Bone marrow aspirate smear — 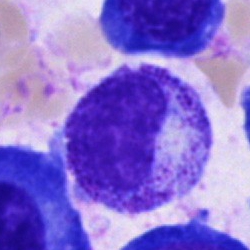
Cell = promyelocyte.